May-Grünwald-Giemsa/Pappenheim stain; bone marrow smear — 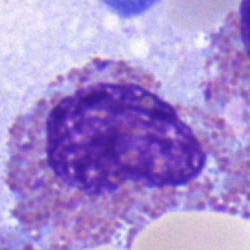 The cell shown is an eosinophilic granulocyte.